Brightfield microscopy, 40× oil immersion; bone marrow smear; 250×250 px:
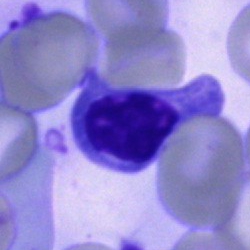

Morphology consistent with a nucleated red cell.